Brightfield, 40× oil-immersion objective · bone marrow aspirate smear:
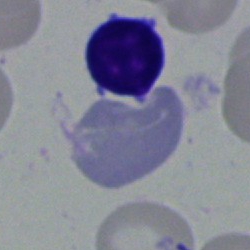
Classification: lymphocyte.